Bone marrow aspirate smear: 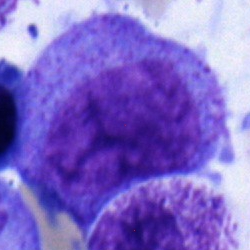
Q: Identify the cell.
A: A progranulocyte.